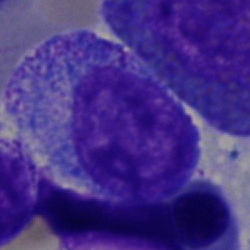

Morphology consistent with a progranulocyte.